May-Grünwald-Giemsa stain; bone marrow smear.
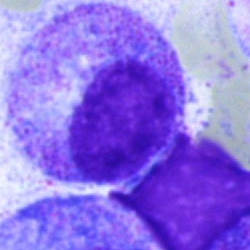 Classification = myelocyte.